Peripheral blood smear:
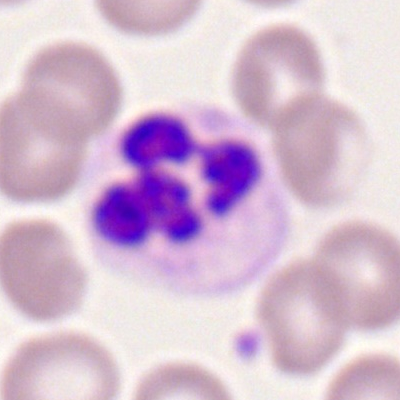
Cell at the center identified as a polymorphonuclear neutrophil.